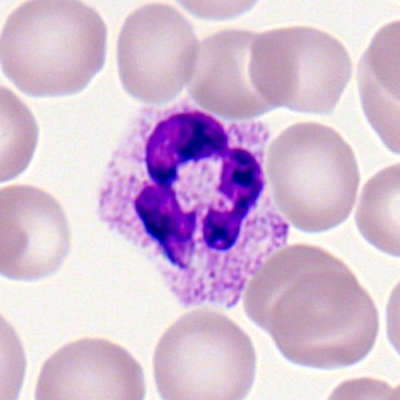
Morphology → polymorphonuclear neutrophil.